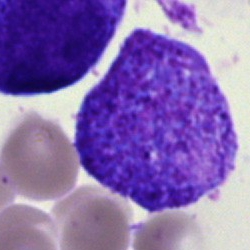

Impression → artifact.